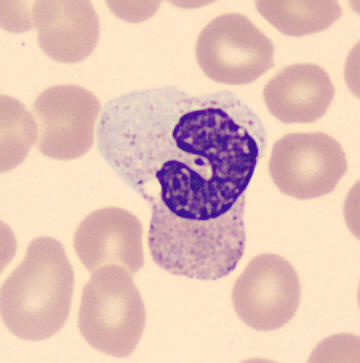 360 by 363 pixels; CellaVision DM96; peripheral blood smear.

Classification — band neutrophil.